Bone marrow smear:
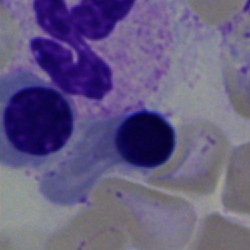

Morphology → erythroblast.